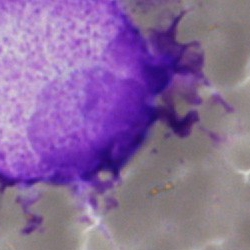
{"cell_type": "blast"}